Bone marrow aspirate smear: 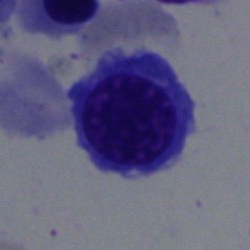Specimen: bone marrow aspirate smear.
Cell: nucleated red blood cell.
Lineage: erythroid.